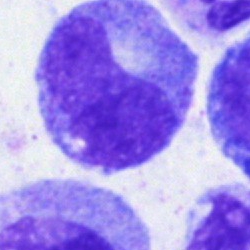 Single-cell crop from a bone marrow smear: metamyelocyte.